Bone marrow smear:
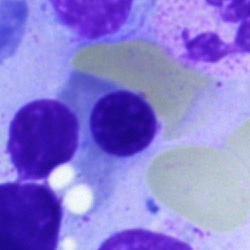This is a normoblast.